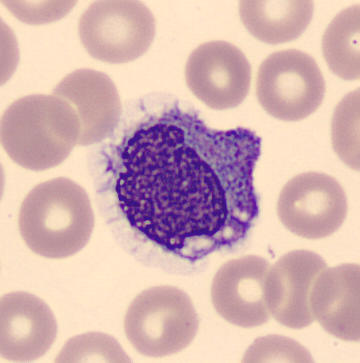Morphological class: monocyte.